Bone marrow smear.
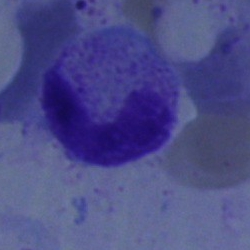

Morphology — stab cell.